Bone marrow smear:
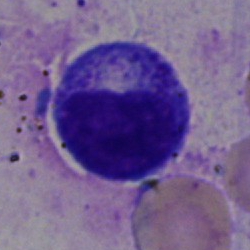This is a myelocyte.